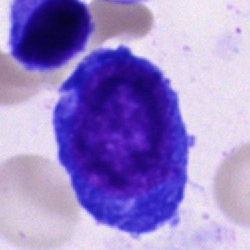
Impression — proerythroblast.